250×250 px · bone marrow smear: 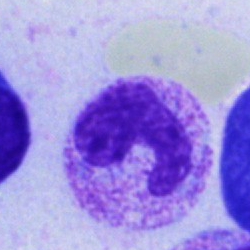 {"cell_type": "neutrophil (band)", "lineage": "myeloid"}